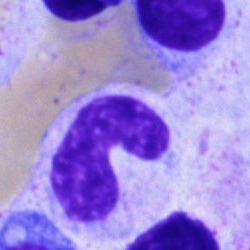

Bone marrow aspirate smear, cell at the center — band-form neutrophil.